250×250 px · 40× oil immersion · bone marrow smear.
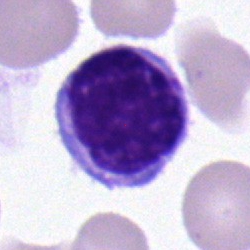
Morphological class: lymphocyte.